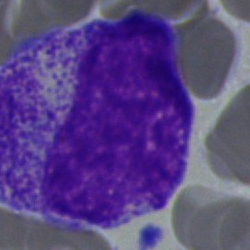The classification is myelocyte.